Bone marrow aspirate smear. May-Grünwald-Giemsa stain. Field centered on one cell.
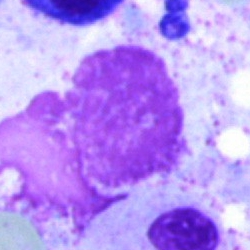

Q: What is shown here?
A: An artefact.